Bone marrow aspirate smear: 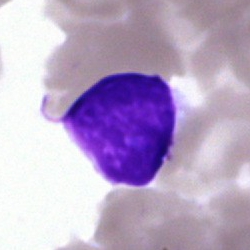
Morphology consistent with an artefact.